Cropped around one cell. Bone marrow aspirate smear:
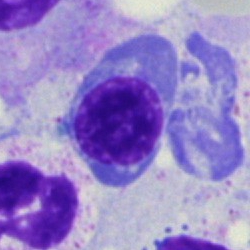

Specimen: bone marrow smear.
Morphological class: nucleated red blood cell.
Lineage: erythroid.